Romanowsky stain. Cell of interest centered in the field. Peripheral blood film:
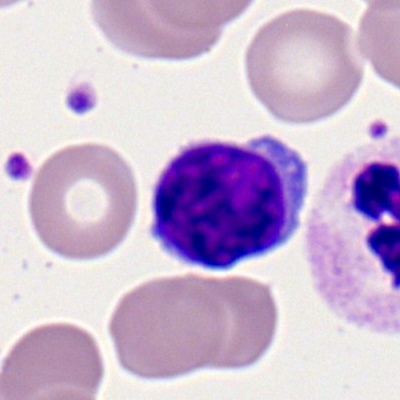Q: Which cell type is shown here?
A: This is a lymphocyte.